Bone marrow smear
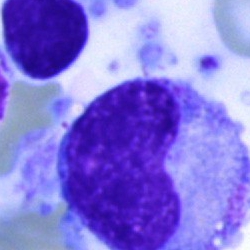 Morphology consistent with a metamyelocyte.